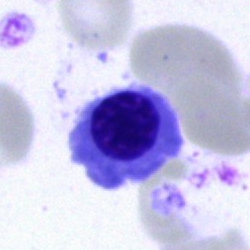
{"cell_type": "nucleated red cell"}